400×400; peripheral blood smear; 100× oil immersion: 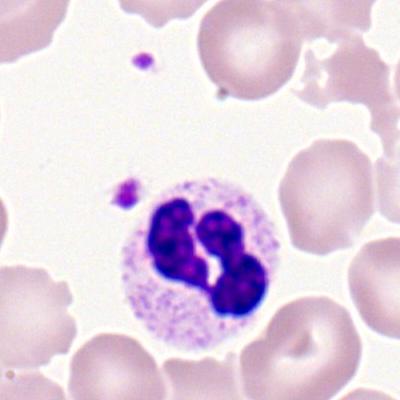

This is a polymorphonuclear neutrophil.